Bone marrow smear.
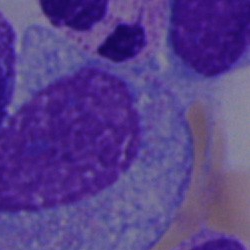Showing an artefact.